Bone marrow smear. MGG-stained.
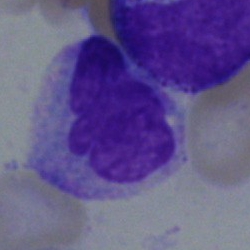The cell shown is a monocyte.